40× oil immersion; single-cell crop; bone marrow aspirate smear
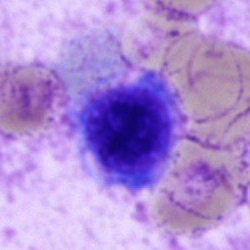 Normoblast.